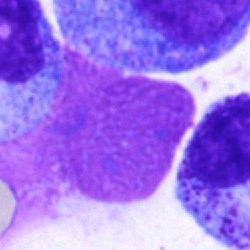 Q: What is shown here?
A: It is an artifact.